Field centered on one cell · bone marrow smear · brightfield, 40× oil-immersion objective.
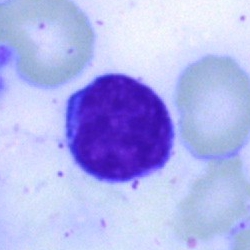Morphological class = lymphocyte.